Bone marrow aspirate smear: 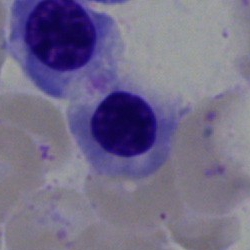Cell type = nucleated red blood cell.